May-Grünwald-Giemsa stain. 250 by 250 pixels. Bone marrow smear.
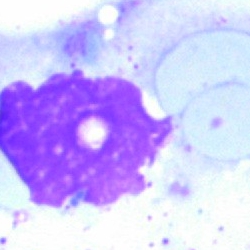 Morphology — artifact.